Bone marrow smear
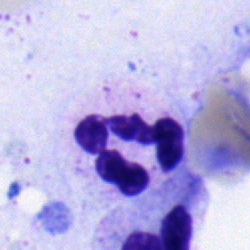The cell type is polymorphonuclear neutrophil.